Bone marrow aspirate smear. Image size 250×250. Cropped around one cell:
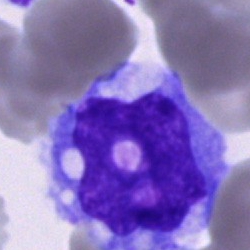Monocyte.